250×250 px · bone marrow aspirate smear · brightfield, 40× oil-immersion objective.
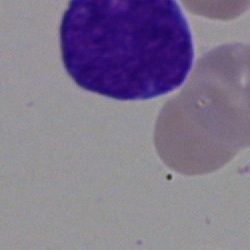{"cell_type": "blast"}